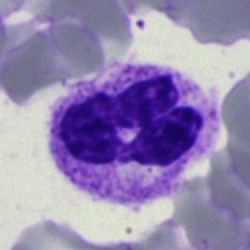

{"cell_type": "polymorphonuclear neutrophil", "lineage": "myeloid"}